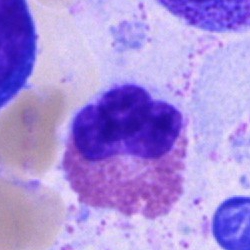
Bone marrow smear showing an eosinophilic granulocyte.